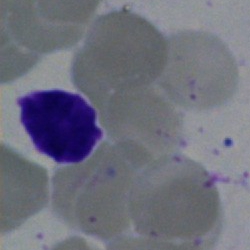

{"cell_type": "artefact"}